Peripheral blood film; single-cell crop
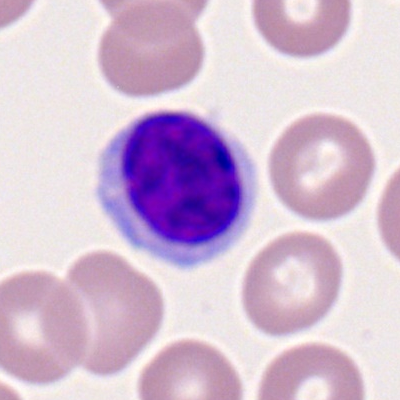
Impression — typical lymphocyte.